Cropped around one cell. 400×400. Peripheral blood film.
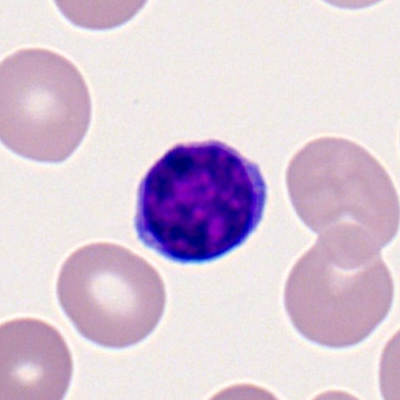
Q: What type of cell is this?
A: Typical lymphocyte.